Bone marrow smear.
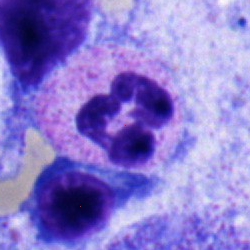
Cell type: segmented neutrophil.